Bone marrow smear — 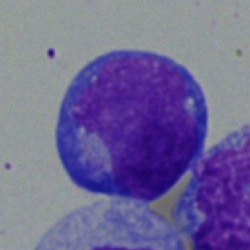 This is a blast.